Bone marrow smear:
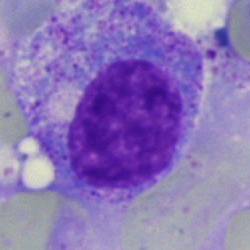Classification: progranulocyte.